Bone marrow aspirate smear.
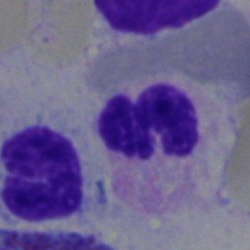 {"cell_type": "neutrophil (segmented)", "lineage": "myeloid"}